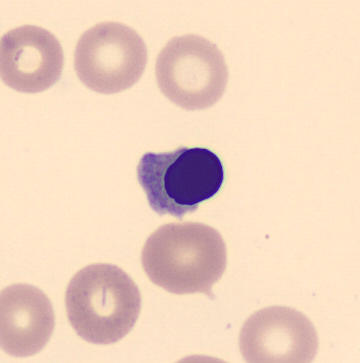
The cell type is normoblast.

Peripheral blood film.